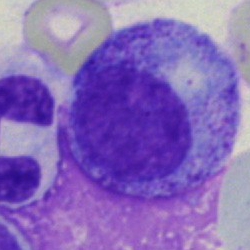The cell shown is a promyelocyte.